Bone marrow aspirate smear
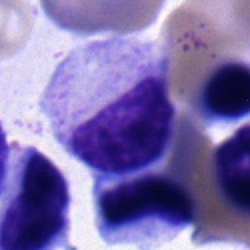Cell — myelocyte.